Peripheral blood smear · cell of interest centered in the field: 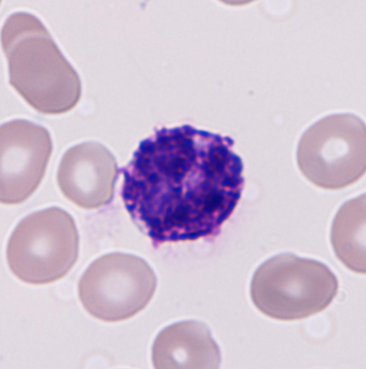
Q: Which cell type is shown here?
A: This is a basophilic granulocyte.